100× oil immersion, 14.14 px/µm. Peripheral blood smear
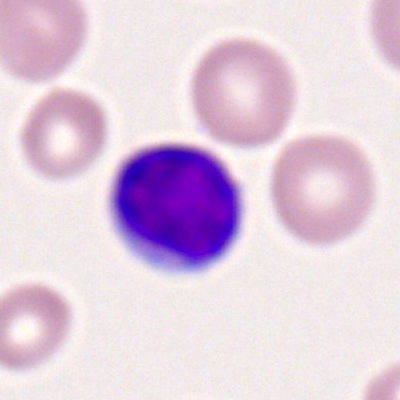 Cell = lymphocyte.